Field centered on one cell. Bone marrow smear — 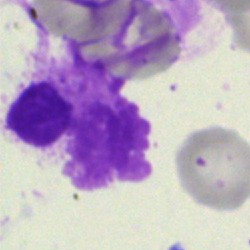

Classification = artifact.